Bone marrow smear
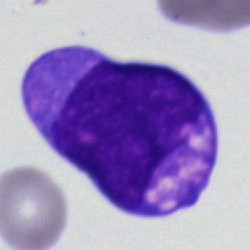 Blast.